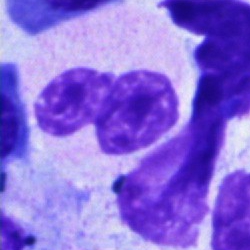
Q: What is the morphological classification of this cell?
A: Band-form neutrophil.